May-Grünwald-Giemsa stain · bone marrow smear: 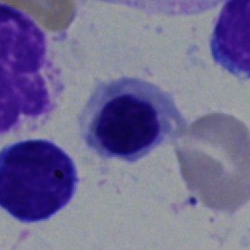

Specimen: bone marrow aspirate smear.
Cell type: erythroblast.